Bone marrow smear — 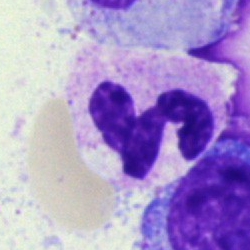
Q: Which cell type is shown here?
A: It is a segmented neutrophil.